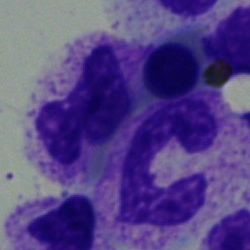

Cell type: polymorphonuclear neutrophil.